Bone marrow aspirate smear
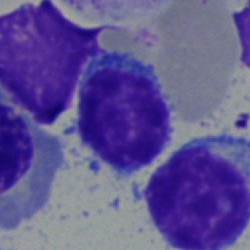

This is a lymphocyte.